Bone marrow aspirate smear:
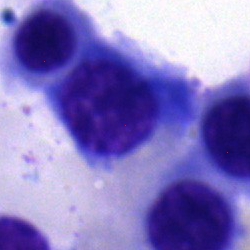

Specimen: bone marrow smear.
Cell type: normoblast.